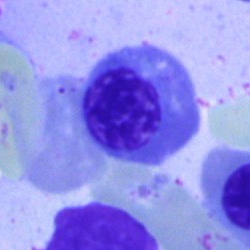{"cell_type": "normoblast", "lineage": "erythroid"}